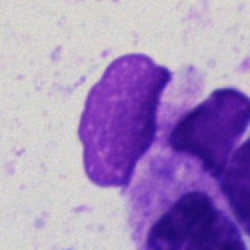

Specimen: bone marrow aspirate smear.
Cell type: artifact.